Bone marrow smear — 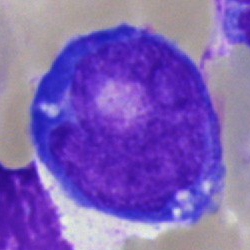Q: Which cell type is shown here?
A: Proerythroblast.